Bone marrow aspirate smear · MGG-stained — 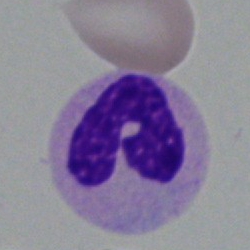Q: Which cell type is shown here?
A: It is a neutrophil (segmented).